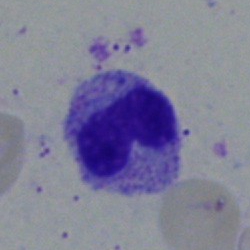Cell type — band-form neutrophil.